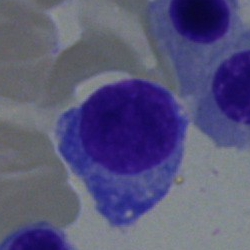
{"cell_type": "plasma cell"}